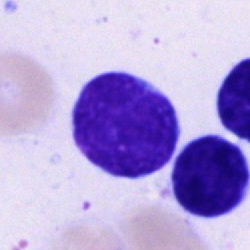 Cell — lymphocyte.